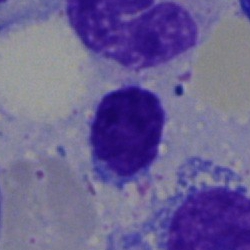

Cell — lymphocyte.